Bone marrow aspirate smear: 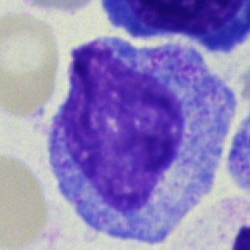 Showing a progranulocyte.